Bone marrow aspirate smear.
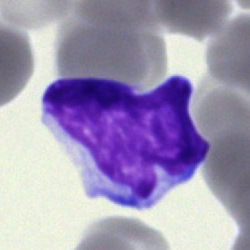{"cell_type": "blast"}